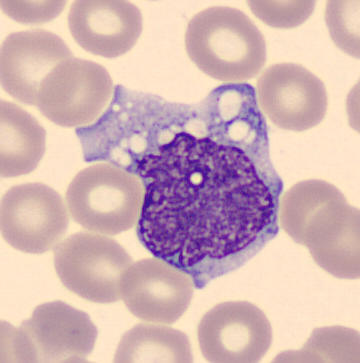Single-cell crop. Peripheral blood film. Image size 360×363. Cell = monocyte.